Bone marrow smear:
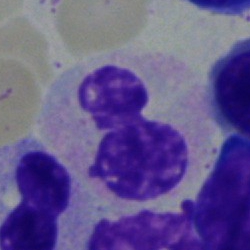

This is a segmented neutrophil.